Bone marrow smear. 250×250. May-Grünwald-Giemsa stain
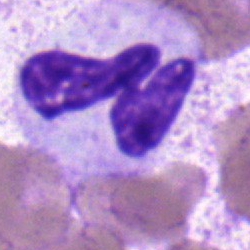Impression → polymorphonuclear neutrophil.